Bone marrow aspirate smear — 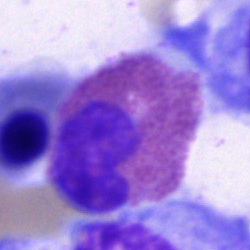
Morphological class = eosinophil.